Cell of interest centered in the field · 40× objective, oil immersion · bone marrow smear.
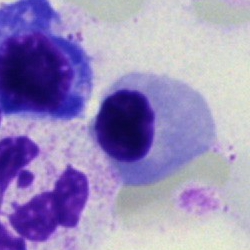 Q: Identify the cell.
A: A nucleated red blood cell.